Bone marrow smear — 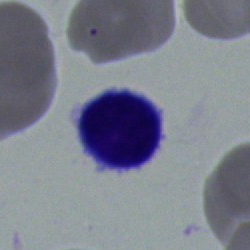

Classification — lymphocyte.